Bone marrow aspirate smear — 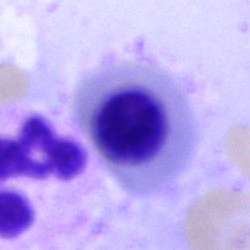

Morphology consistent with an erythroblast.